Bone marrow aspirate smear — 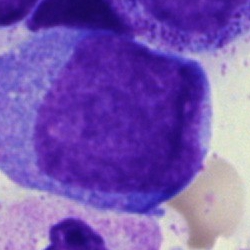 Blast cell.